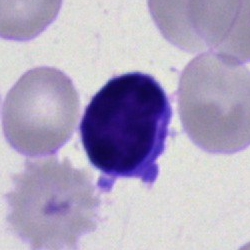
The cell shown is a lymphocyte.